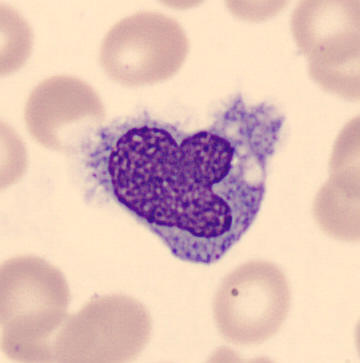Cell of interest centered in the field; peripheral blood film.
Q: What type of cell is this?
A: Monocyte.